Peripheral blood film.
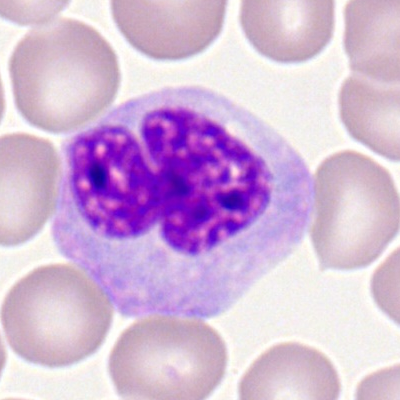

Monocyte.